Bone marrow smear. 40× oil immersion. Cropped around one cell:
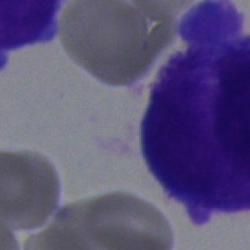
A blast cell.